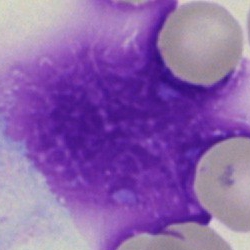Morphology — artifact.